Bone marrow aspirate smear; 40× objective, oil immersion:
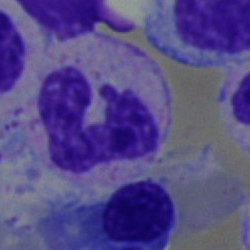
Cell at the center identified as a band neutrophil.